Field centered on one cell · brightfield, 40× oil-immersion objective · bone marrow smear — 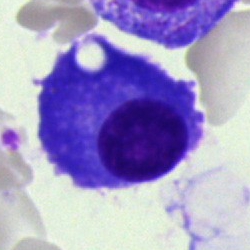
The cell shown is a plasmacyte.